Bone marrow smear; brightfield, 40× oil-immersion objective: 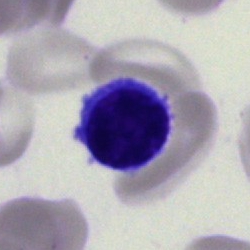 Q: What is the morphological classification of this cell?
A: Lymphocyte.